Bone marrow smear.
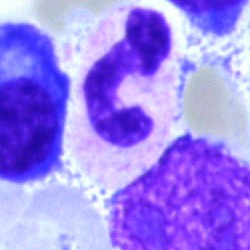

Q: Identify the cell.
A: Polymorphonuclear neutrophil.